Bone marrow smear: 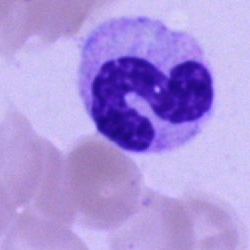Band neutrophil.